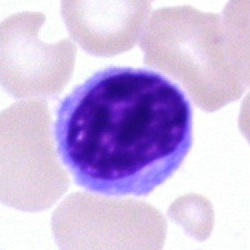Cell type = hairy cell.